40× objective, oil immersion · bone marrow smear:
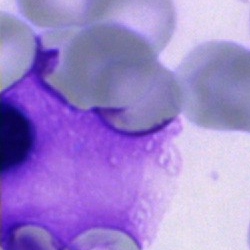

The cell type is artifact.